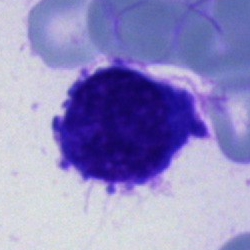
Bone marrow smear showing an unidentifiable cell.